Bone marrow smear. 40× oil immersion.
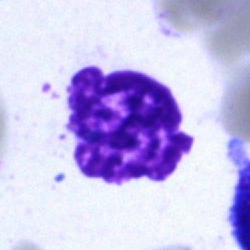 An artefact.